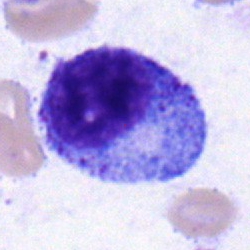Showing a progranulocyte.